Bone marrow aspirate smear.
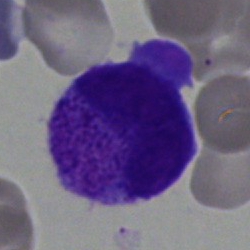

Blast cell.